Single-cell crop. Bone marrow aspirate smear. Pappenheim-stained.
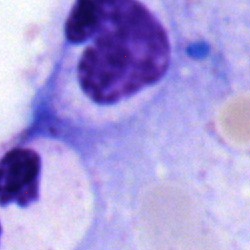

Classification: stab cell.